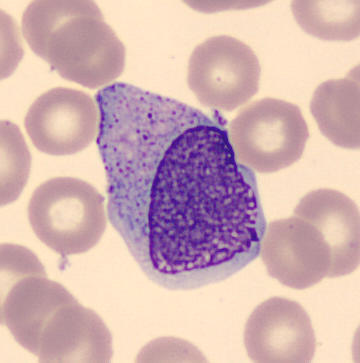
A monocyte.

Acquisition: 360×363 px · single-cell crop · peripheral blood smear.